Field centered on one cell · peripheral blood film — 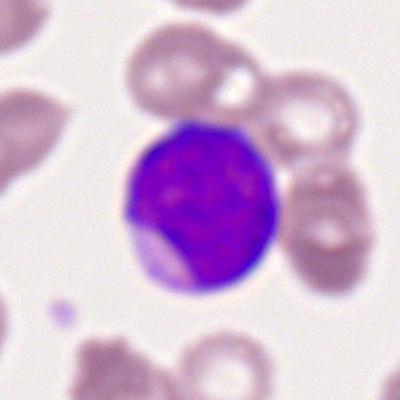 This is a myeloblast.